250 by 250 pixels; 40× objective, oil immersion; bone marrow smear.
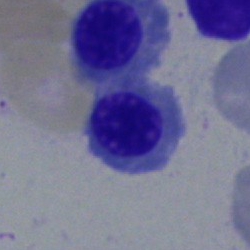
Classification — erythroblast.